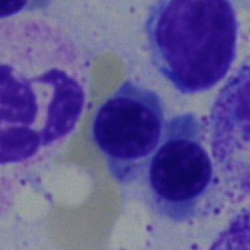 Specimen: bone marrow smear.
Cell type: erythroblast.
Lineage: erythroid.